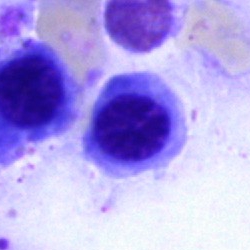Morphology consistent with a nucleated red cell.